Bone marrow smear:
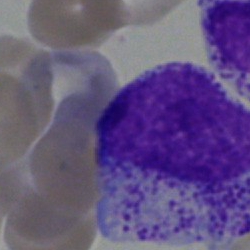
Morphological class: myelocyte.